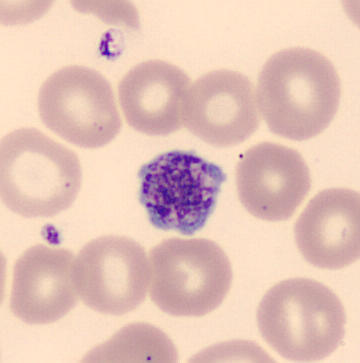 Identified as a platelet.

May-Grünwald-Giemsa-stained. Peripheral blood film.